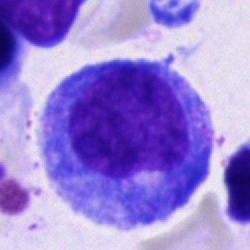The cell is progranulocyte.